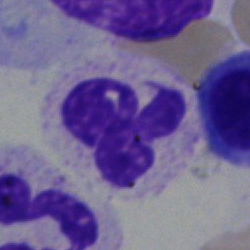

Specimen: bone marrow aspirate smear.
Cell: neutrophil (segmented).